Bone marrow smear.
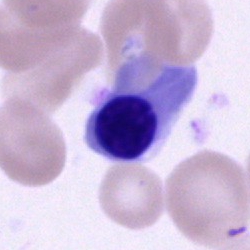 The cell is normoblast.